MGG-stained; bone marrow smear; 40× objective, oil immersion:
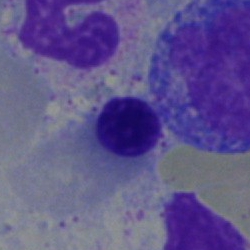

This is a nucleated red cell.